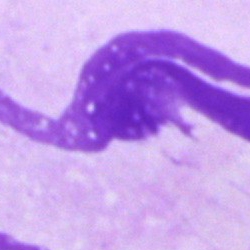Single-cell crop from a bone marrow smear: artefact.